Bone marrow smear:
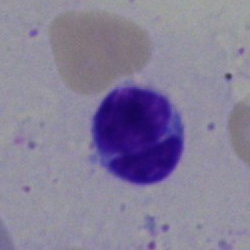
Impression — lymphocyte.